Bone marrow aspirate smear · 40× oil immersion · MGG-stained
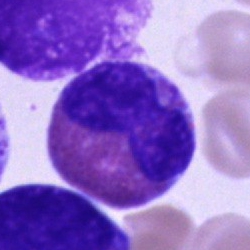Classification: eosinophilic granulocyte.